Bone marrow smear; Pappenheim-stained
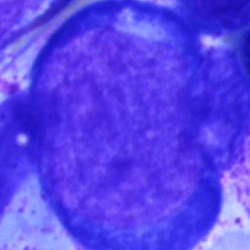Cell type — proerythroblast.